Cell of interest centered in the field; bone marrow smear: 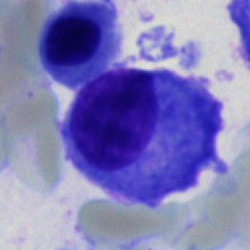Specimen: bone marrow aspirate smear.
Classification: plasma cell.
Lineage: lymphoid.